Bone marrow aspirate smear. Single-cell crop. Brightfield microscopy, 40× oil immersion:
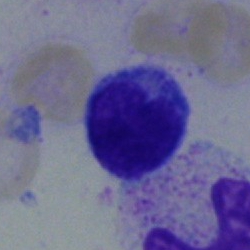

This is a lymphocyte.